Bone marrow smear; MGG-stained; 40× oil immersion — 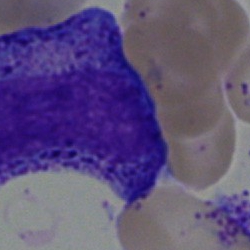 Cell at the center identified as a promyelocyte.